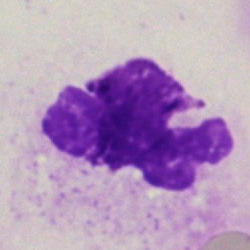Q: What is shown here?
A: It is an artefact.